Bone marrow smear — 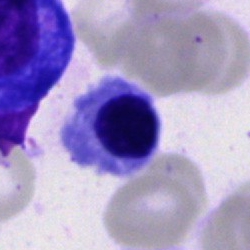
Classification = normoblast.